Bone marrow smear — 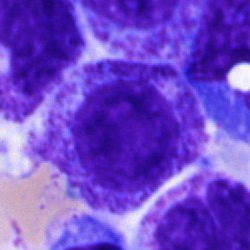 {"cell_type": "myelocyte", "lineage": "myeloid"}